Bone marrow smear. Cropped around one cell: 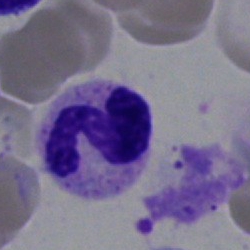Cell at the center identified as a neutrophil (segmented).